Peripheral blood smear; MGG stain; cropped around one cell — 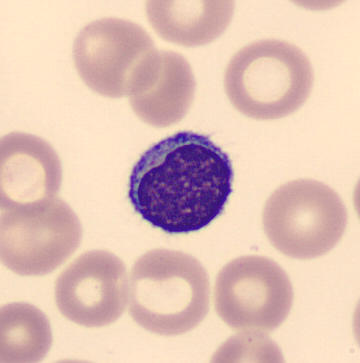

Showing a lymphocyte.